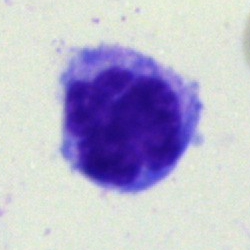

Q: What type of cell is this?
A: This is a lymphocyte.